Bone marrow aspirate smear: 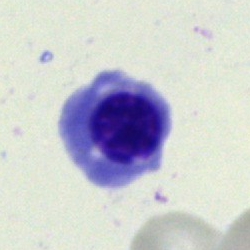 Q: What cell is this?
A: A normoblast.